40× oil immersion; May-Grünwald-Giemsa stain; bone marrow smear:
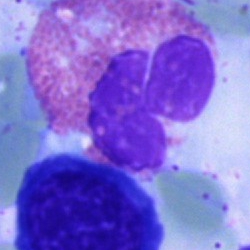
Q: What is the morphological classification of this cell?
A: Eosinophil.